Bone marrow smear
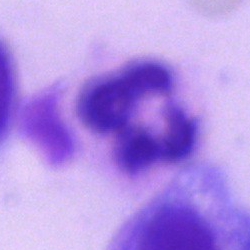

Cell — neutrophil (segmented).